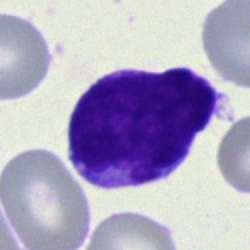
The cell is lymphocyte.